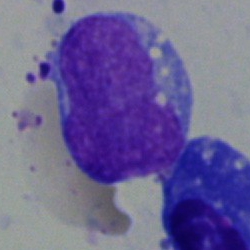 Q: What is shown here?
A: This is a blast.